250×250 px. Bone marrow smear:
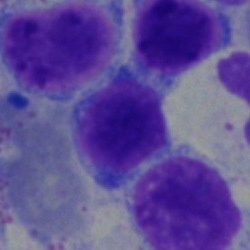

Showing a lymphocyte.